Bone marrow smear
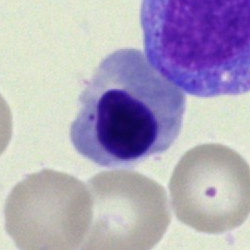
The classification is nucleated red blood cell.